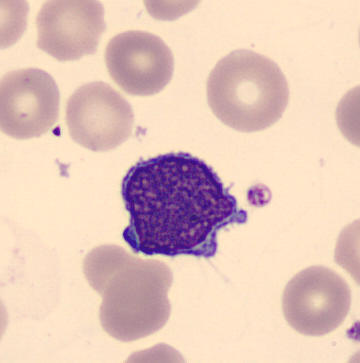
Image: Peripheral blood smear; May-Grünwald-Giemsa-stained; 360×363 px.

This is a lymphocyte.